Bone marrow smear — 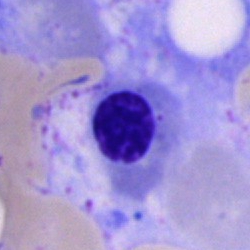

Specimen: bone marrow aspirate smear.
Cell: erythroblast.
Lineage: erythroid.